Bone marrow aspirate smear:
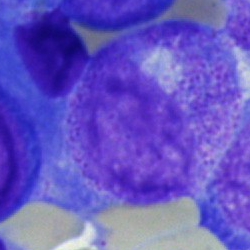 {"cell_type": "myelocyte"}